Peripheral blood film. CellaVision DM96
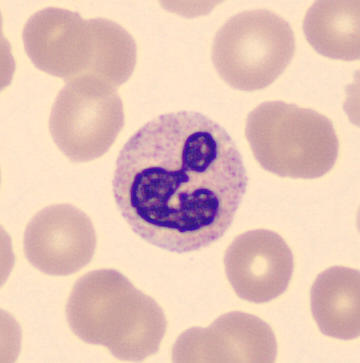 Morphology → neutrophil (segmented).